Cell of interest centered in the field · bone marrow smear · brightfield, 40× oil-immersion objective.
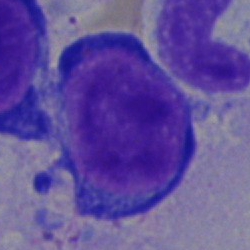 Cell at the center identified as a pronormoblast.